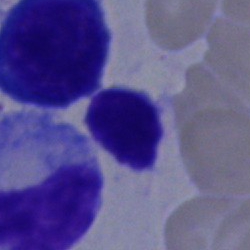Specimen: bone marrow smear.
Classification: lymphocyte.
Lineage: lymphoid.